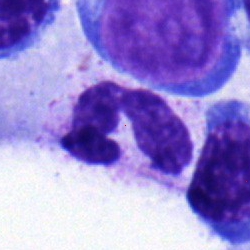Specimen: bone marrow aspirate smear.
Classification: polymorphonuclear neutrophil.